Single-cell crop. 250 by 250 pixels. Bone marrow aspirate smear — 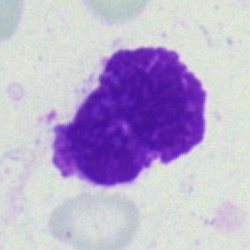{"cell_type": "artefact"}